Bone marrow smear:
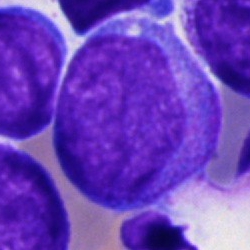 Impression — blast.